Bone marrow smear · 40× oil immersion: 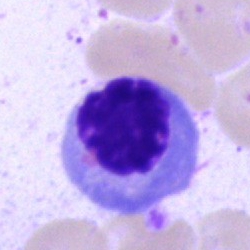

This is a nucleated red cell.